Bone marrow aspirate smear.
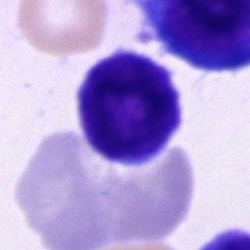 {"cell_type": "lymphocyte"}